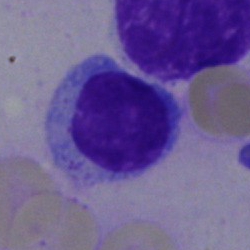
Morphology consistent with a lymphocyte.